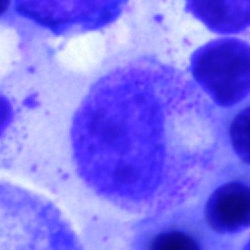

Q: What cell is this?
A: This is a myelocyte.